Bone marrow aspirate smear; 250×250 px: 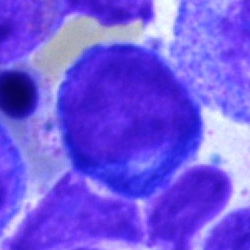 Q: Which cell type is shown here?
A: Pronormoblast.